Image size 250×250; bone marrow smear
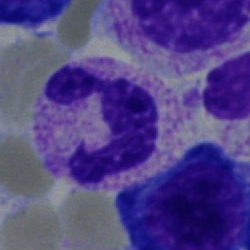 Specimen: bone marrow aspirate smear.
Cell: polymorphonuclear neutrophil.
Lineage: myeloid.